40× oil immersion · single-cell crop · bone marrow aspirate smear:
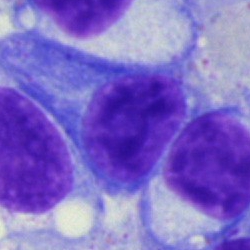
Q: What type of cell is this?
A: It is a plasma cell.